Peripheral blood film.
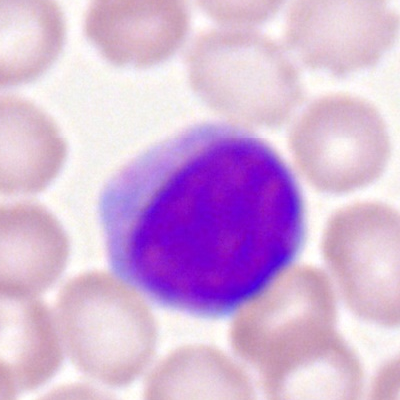Morphological class = myeloblast.